Bone marrow aspirate smear
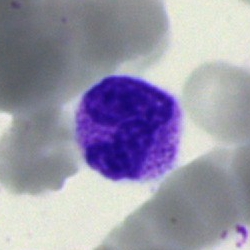This is a band-form neutrophil.